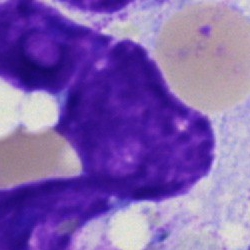The cell is artifact.